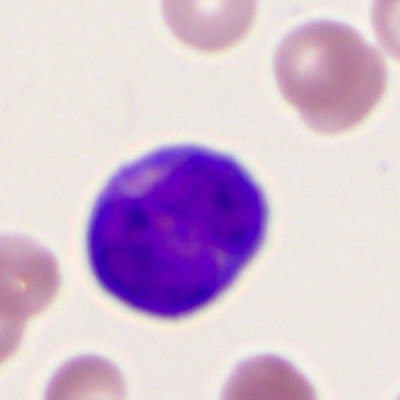
Morphology — myeloid blast.